Bone marrow aspirate smear.
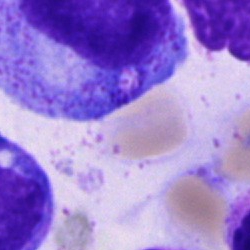 The classification is promyelocyte.